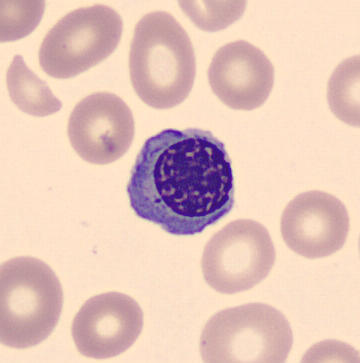

Specimen: peripheral blood film.
Classification: erythroblast.